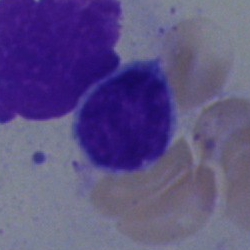Q: Which cell type is shown here?
A: Lymphocyte.